40× objective, oil immersion · bone marrow smear
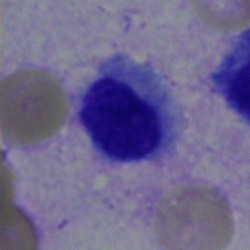 Morphological class — lymphocyte.